400×400 px. 100× oil immersion. Peripheral blood film:
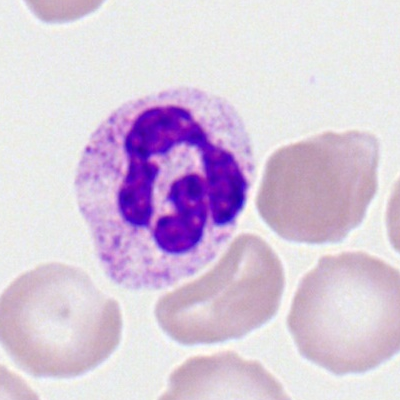
Impression → neutrophil (segmented).